Single-cell crop · bone marrow smear.
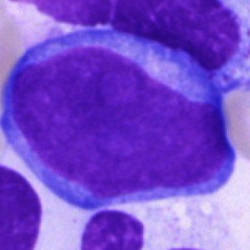

Impression — blast.